Bone marrow aspirate smear · MGG-stained — 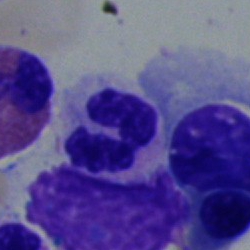
Q: What is shown here?
A: This is a polymorphonuclear neutrophil.